Single-cell crop. Bone marrow smear:
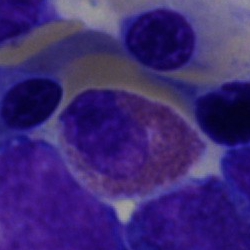

Q: What cell is this?
A: It is an eosinophil.